Bone marrow smear.
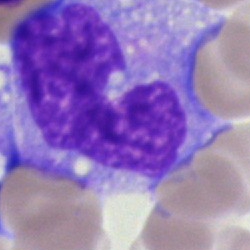
Classification = monocyte.